Brightfield, 40× oil-immersion objective; 250×250; bone marrow aspirate smear:
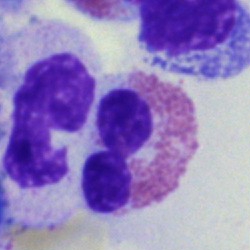 Specimen: bone marrow aspirate smear.
Cell type: eosinophilic granulocyte.
Lineage: myeloid.